Bone marrow smear — 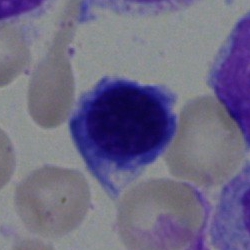Morphological class: nucleated red cell.